Bone marrow aspirate smear; 250 by 250 pixels: 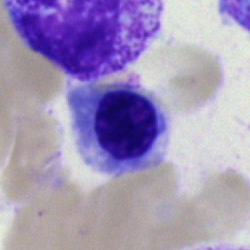

Morphology consistent with a nucleated red blood cell.